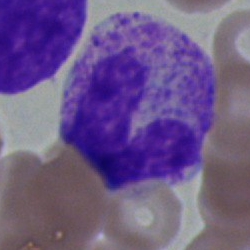Q: What type of cell is this?
A: Neutrophil (band).